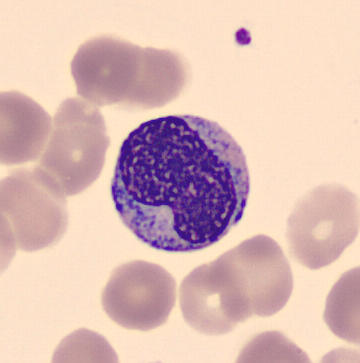
{"cell_type": "myelocyte", "lineage": "myeloid"}

Peripheral blood film; MGG-stained.